Bone marrow smear — 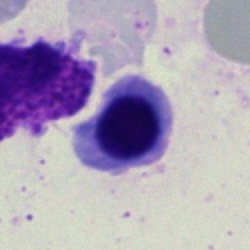

Cell type = nucleated red blood cell.